Bone marrow smear; MGG-stained; 250 by 250 pixels.
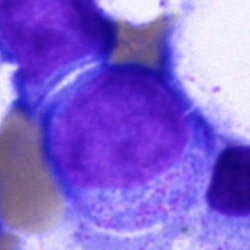 Morphological class = blast cell.